250×250 px · bone marrow aspirate smear.
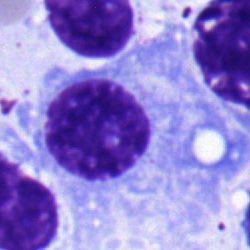
Cell: plasmacyte.